Bone marrow smear · image size 250×250:
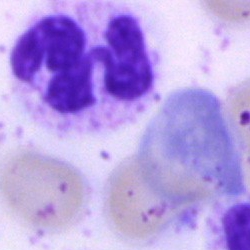This is a segmented neutrophil.